Bone marrow smear — 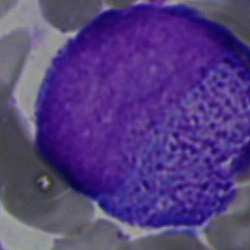 Cell at the center identified as a progranulocyte.